Bone marrow aspirate smear: 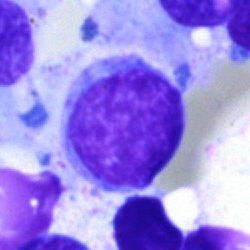 Q: What is the morphological classification of this cell?
A: It is a lymphocyte.